Bone marrow smear:
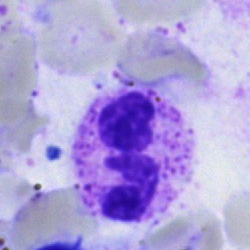

Morphology — neutrophil (segmented).